40× oil immersion · May-Grünwald-Giemsa stain · bone marrow smear.
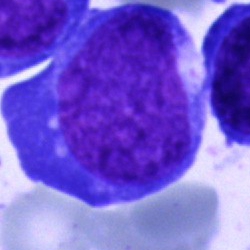Showing a blast.